Peripheral blood smear:
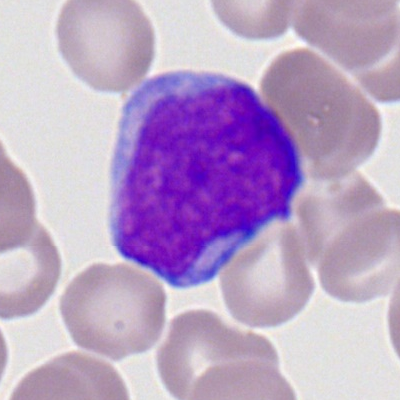 Specimen: peripheral blood film.
Morphological class: myeloblast.
Lineage: myeloid.